Bone marrow aspirate smear.
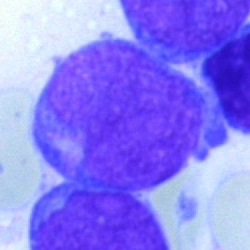
Q: What type of cell is this?
A: This is a blast.